Bone marrow smear. Cell of interest centered in the field
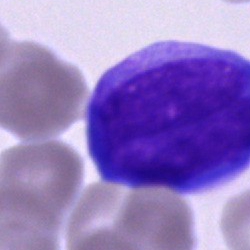This is a blast cell.